Bone marrow aspirate smear — 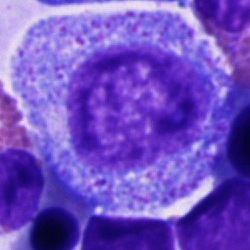 Showing a promyelocyte.